Bone marrow smear — 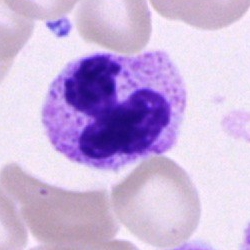

Cell at the center identified as a polymorphonuclear neutrophil.